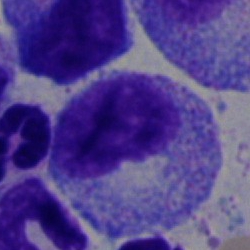 Q: What is the morphological classification of this cell?
A: This is a promyelocyte.